Bone marrow smear — 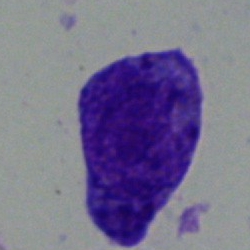
Q: What type of cell is this?
A: Eosinophil.